Bone marrow aspirate smear.
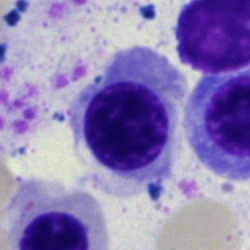 Specimen: bone marrow aspirate smear.
Classification: normoblast.